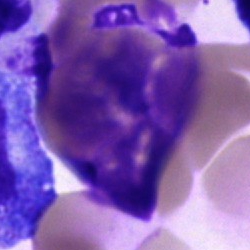

A lymphocyte on a bone marrow smear.